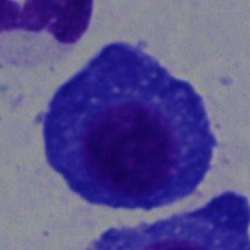Bone marrow smear showing a plasmacyte.